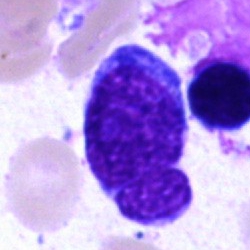
Classification = blast.